Bone marrow aspirate smear — 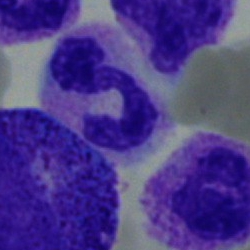
Polymorphonuclear neutrophil.